Bone marrow aspirate smear: 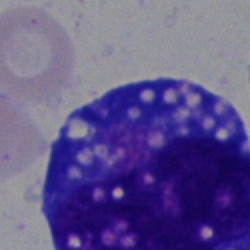
Cell — blast cell.